Bone marrow aspirate smear: 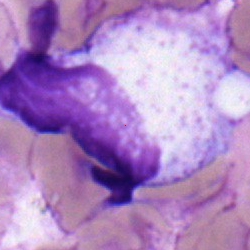
Specimen: bone marrow aspirate smear.
Classification: myelocyte.
Lineage: myeloid.